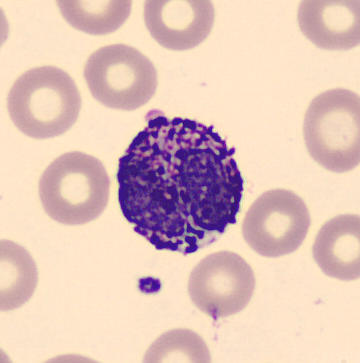 Image: Peripheral blood film. The cell is basophil.